Single-cell crop · bone marrow aspirate smear — 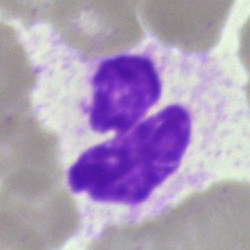 Classification = polymorphonuclear neutrophil.